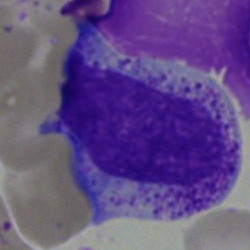Morphology — myelocyte.